Field centered on one cell. Bone marrow aspirate smear. 250×250 px
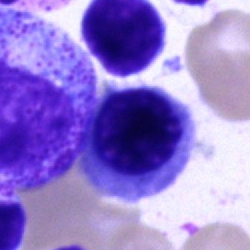 A nucleated red blood cell.